MGG-stained · bone marrow aspirate smear
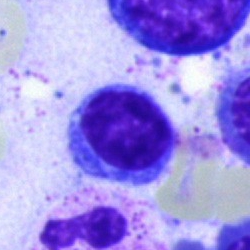

A lymphocyte.